Bone marrow smear — 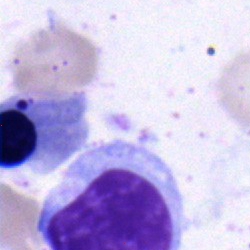

Specimen: bone marrow aspirate smear.
Morphological class: nucleated red blood cell.
Lineage: erythroid.